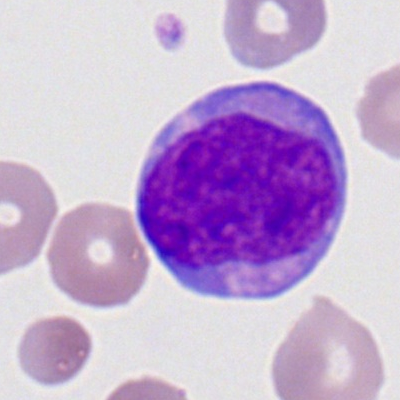Morphology → myeloid blast.